Bone marrow aspirate smear. Image size 250×250. May-Grünwald-Giemsa stain: 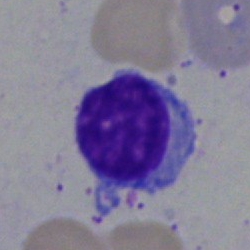

Morphology consistent with a lymphocyte.